Bone marrow aspirate smear
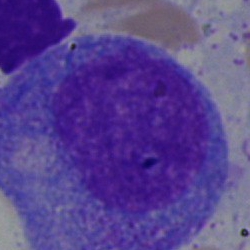 Classification = promyelocyte.